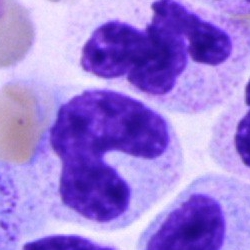
Morphology — neutrophil (band).